Bone marrow smear. 250 by 250 pixels. 40× objective, oil immersion
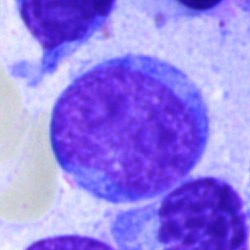

Impression → blast.